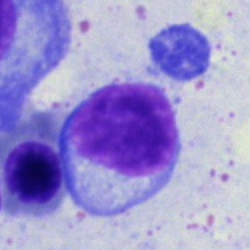A lymphocyte on a bone marrow smear.